Bone marrow smear — 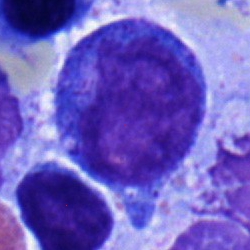Impression — progranulocyte.